Bone marrow aspirate smear:
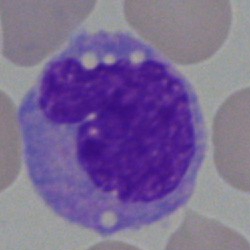Impression → monocyte.